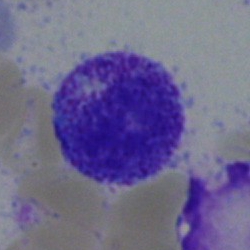
The cell type is myelocyte.